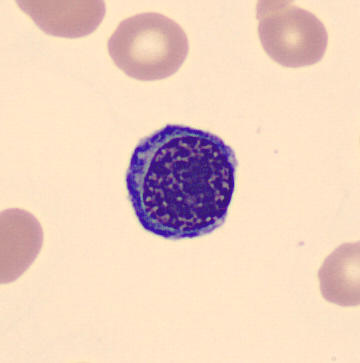

Single-cell crop · 360×363 px.

Specimen: peripheral blood smear.
Cell: nucleated red cell.
Lineage: erythroid.